Bone marrow aspirate smear.
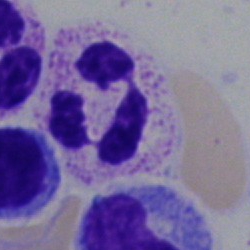Morphology consistent with a neutrophil (segmented).